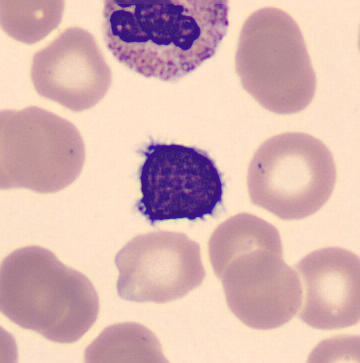

Specimen: peripheral blood film.
Cell type: lymphocyte. 360×363 px; May Grünwald-Giemsa stain.